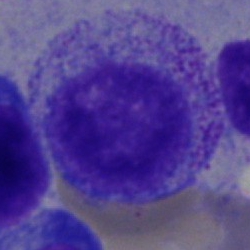Q: What is the morphological classification of this cell?
A: It is a myelocyte.